Bone marrow smear
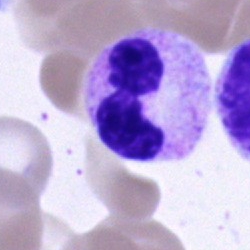
Morphology consistent with a neutrophil (segmented).